Bone marrow smear:
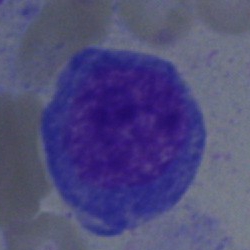 Morphological class = blast cell.